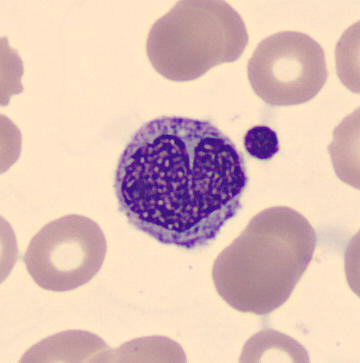

Cell — monocyte.